Bone marrow aspirate smear
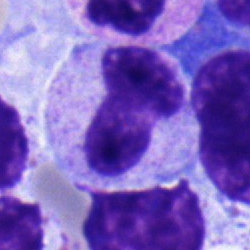

This is a stab cell.